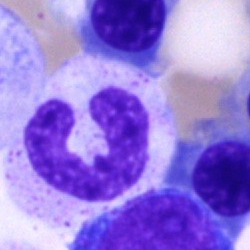

Single-cell crop from a bone marrow smear: stab cell.